Bone marrow aspirate smear — 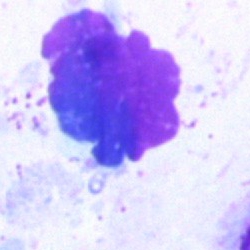Impression → artefact.